Bone marrow aspirate smear
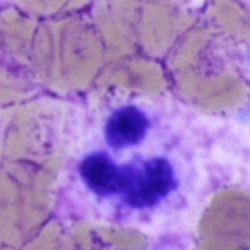Impression — neutrophil (segmented).